May-Grünwald-Giemsa/Pappenheim stain; bone marrow smear; cell of interest centered in the field — 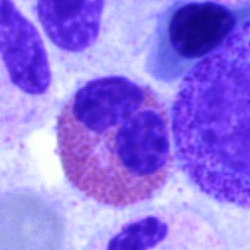 This is an eosinophil.